Bone marrow smear. Cropped around one cell: 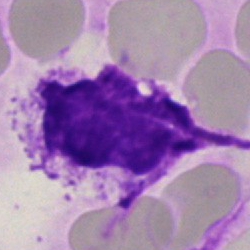

This is an artefact.